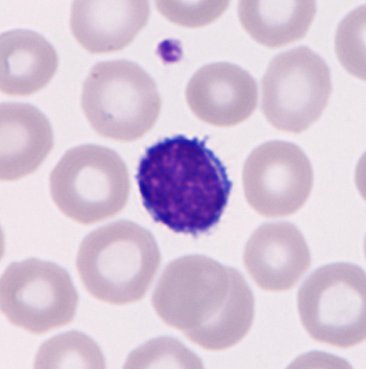

Showing a lymphocyte.